Bone marrow aspirate smear — 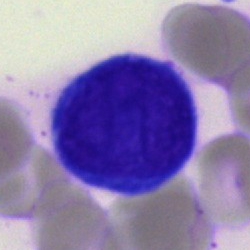

Morphology — blast.